Bone marrow aspirate smear · brightfield, 40× oil-immersion objective.
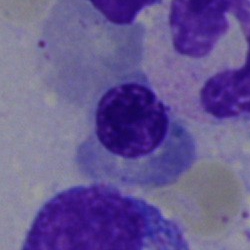

Cell type: erythroblast.